Peripheral blood film.
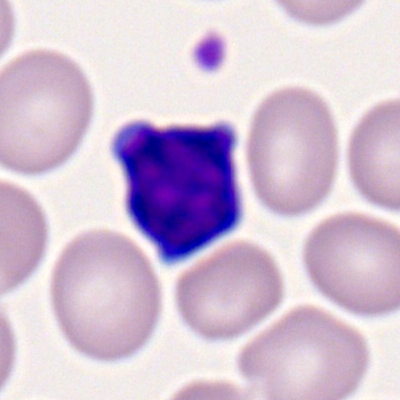The morphological class is typical lymphocyte.